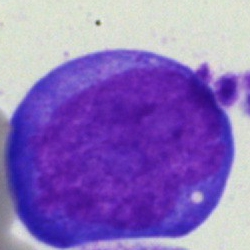 Single-cell crop from a bone marrow smear: pronormoblast.